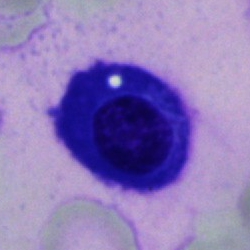 Cell type — plasma cell.